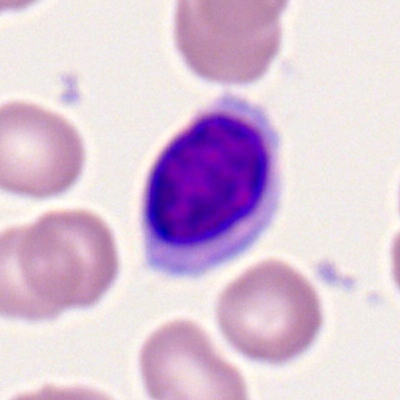Specimen: peripheral blood smear.
Morphological class: typical lymphocyte.
Lineage: lymphoid.